Image size 250×250 · bone marrow aspirate smear
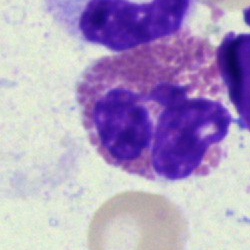Q: Which cell type is shown here?
A: Eosinophil.